Bone marrow smear. Cropped around one cell. 250×250 px
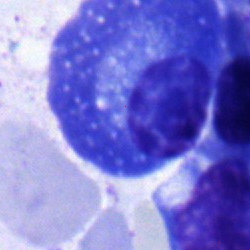

Cell at the center identified as a plasmacyte.